Bone marrow aspirate smear. 250×250. May-Grünwald-Giemsa stain: 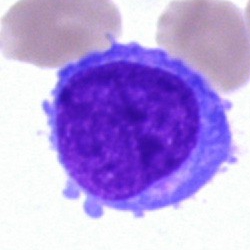Q: What cell is this?
A: A blast cell.